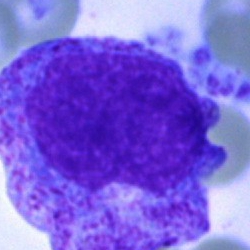Bone marrow aspirate smear, cell at the center — promyelocyte.